Bone marrow aspirate smear. May-Grünwald-Giemsa stain. Brightfield microscopy, 40× oil immersion: 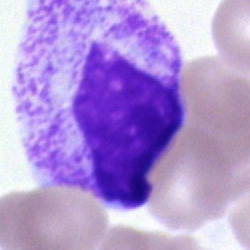
The morphological class is myelocyte.